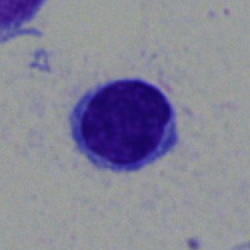

Cell type = lymphocyte.